250×250. Bone marrow smear
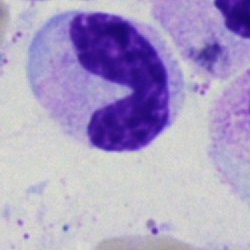 {"cell_type": "stab cell"}